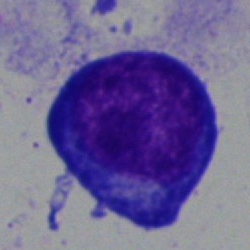 The cell shown is a pronormoblast.